Bone marrow aspirate smear; MGG-stained; 40× oil immersion — 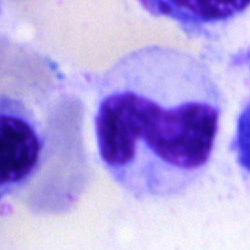Morphology consistent with a stab cell.